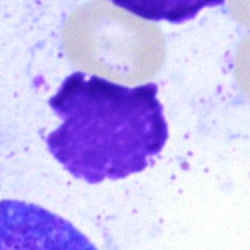

The cell is artifact.